Bone marrow smear — 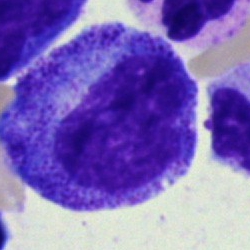Cell = progranulocyte.